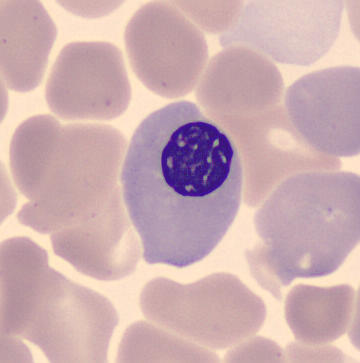

Morphology — nucleated red blood cell. Field centered on one cell. Peripheral blood smear.